40× oil immersion · bone marrow aspirate smear
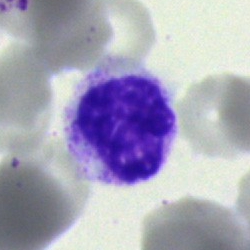

Cell type: neutrophil (band).